Bone marrow smear.
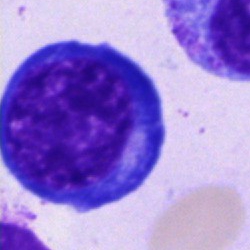Impression — normoblast.